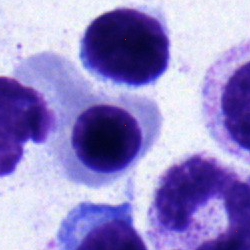Cell type: normoblast.